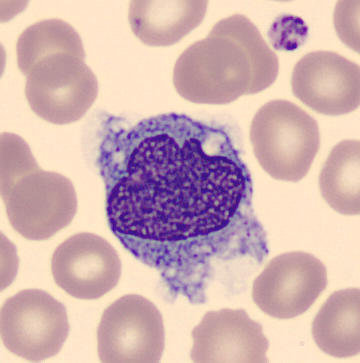The morphological class is monocyte.
Cell of interest centered in the field · CellaVision DM96 digital cell image · peripheral blood smear.